Bone marrow smear
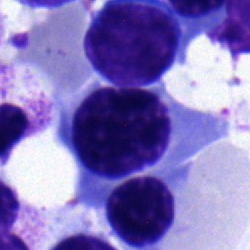 This is a normoblast.